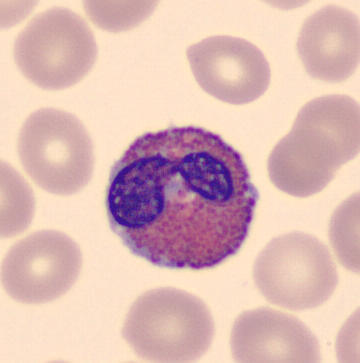 Image: Imaged on a CellaVision DM96 analyser. Peripheral blood smear. May Grünwald-Giemsa stain.
Cell: eosinophil.